250×250; bone marrow smear.
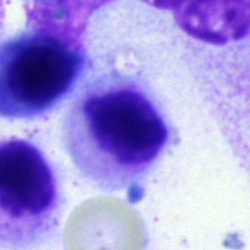 This is a myelocyte.